Bone marrow smear: 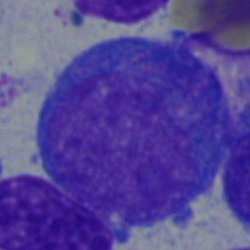 Q: What is the morphological classification of this cell?
A: Blast cell.